Bone marrow aspirate smear — 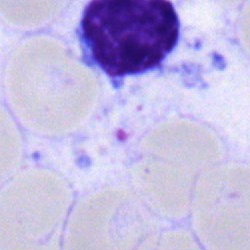 The morphological class is lymphocyte.